Bone marrow smear.
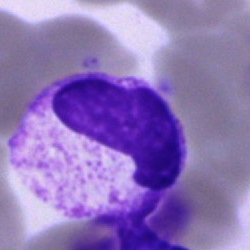Q: What cell is this?
A: It is a band-form neutrophil.